Bone marrow aspirate smear: 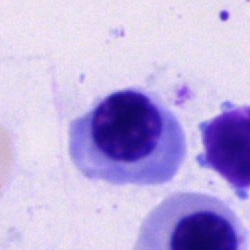 {"cell_type": "nucleated red cell", "lineage": "erythroid"}